Bone marrow smear — 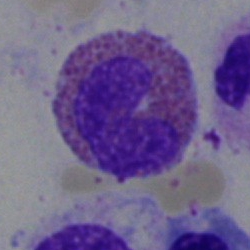 Impression — eosinophilic granulocyte.